Bone marrow aspirate smear; 40× objective, oil immersion; field centered on one cell: 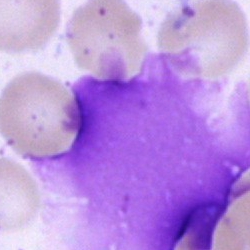

Morphology consistent with an artifact.